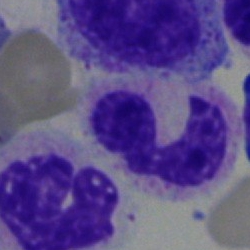Morphology consistent with a segmented neutrophil.